Bone marrow aspirate smear; 250 by 250 pixels — 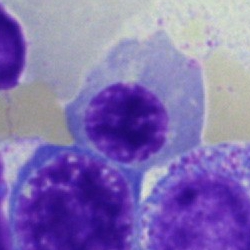

Q: Identify the cell.
A: It is an erythroblast.